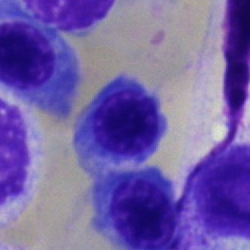An erythroblast on a bone marrow smear.